Bone marrow aspirate smear.
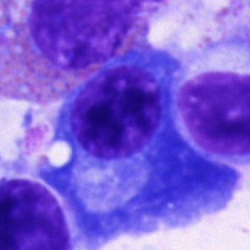 This is a plasmacyte.